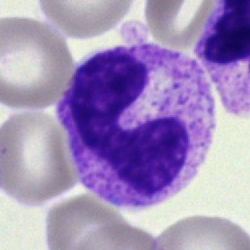Q: Which cell type is shown here?
A: Neutrophil (band).